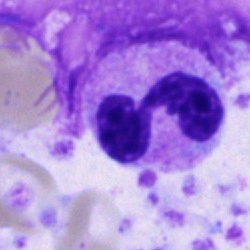
Morphology consistent with a neutrophil (segmented).